Brightfield, 40× oil-immersion objective · bone marrow smear · Pappenheim-stained:
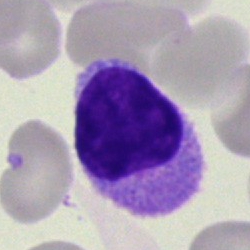 A monocyte.